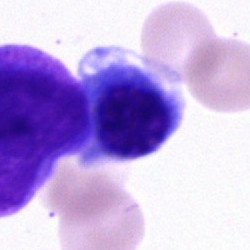Classification — nucleated red blood cell.